40× objective, oil immersion · bone marrow smear: 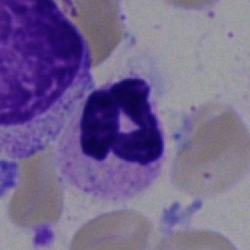 {"cell_type": "neutrophil (segmented)", "lineage": "myeloid"}